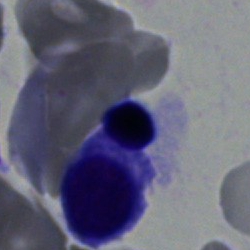

Classification: nucleated red blood cell.